Bone marrow aspirate smear: 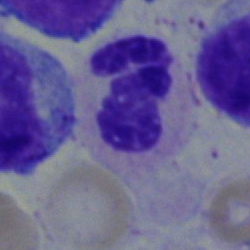Classification = polymorphonuclear neutrophil.